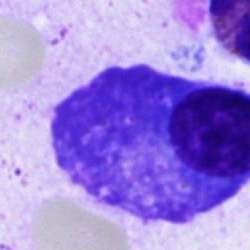 Impression — plasma cell.